MGG-stained. Bone marrow aspirate smear: 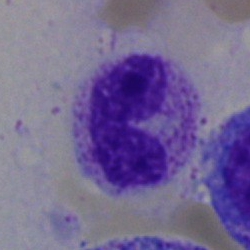

Polymorphonuclear neutrophil.